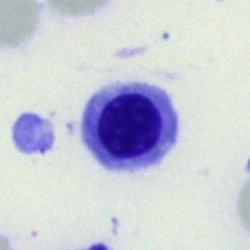 Specimen: bone marrow aspirate smear.
Cell: normoblast.
Lineage: erythroid.